Bone marrow smear; 250 by 250 pixels.
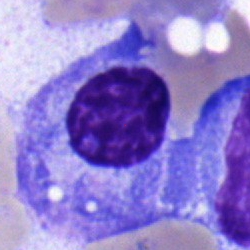

Morphological class — plasma cell.